Bone marrow aspirate smear; MGG-stained:
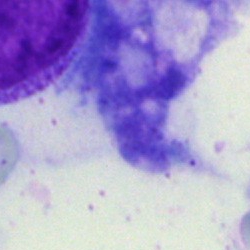

Cell: artifact.